Bone marrow smear:
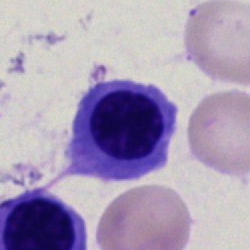

Specimen: bone marrow aspirate smear.
Cell: nucleated red cell.